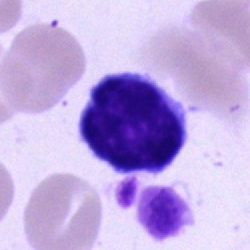
Showing a lymphocyte.